40× objective, oil immersion. Bone marrow smear.
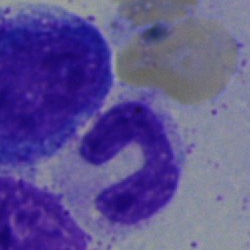Cell = band neutrophil.